Bone marrow smear · cropped around one cell · 250×250.
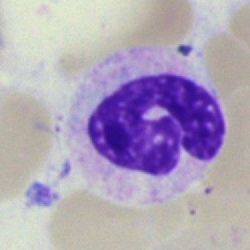
Specimen: bone marrow smear.
Classification: neutrophil (segmented).